40× oil immersion. Bone marrow smear: 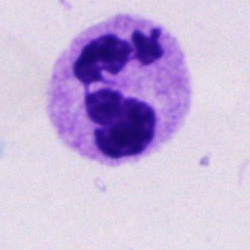

Cell: segmented neutrophil.